Bone marrow aspirate smear
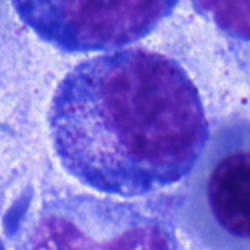Impression → promyelocyte.